Bone marrow smear · image size 250×250 · May-Grünwald-Giemsa stain — 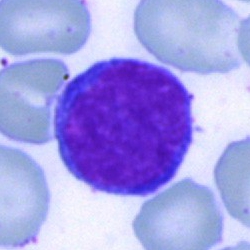 Cell: lymphocyte.